Bone marrow smear · image size 250×250 · field centered on one cell — 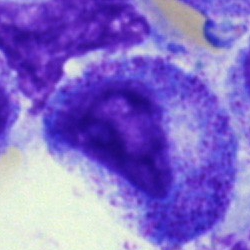Progranulocyte.